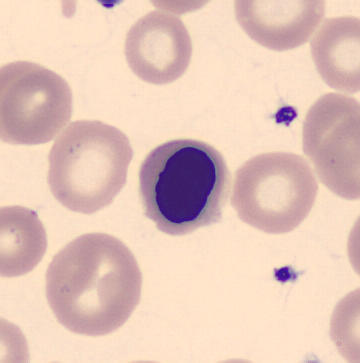 The classification is normoblast.